Bone marrow aspirate smear. MGG-stained. 250×250 px:
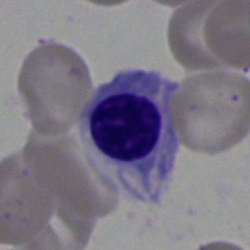 Q: What is shown here?
A: A nucleated red cell.